Bone marrow aspirate smear. Cell of interest centered in the field:
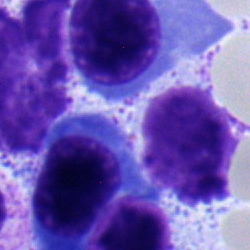

Cell at the center identified as a lymphocyte.